Bone marrow aspirate smear
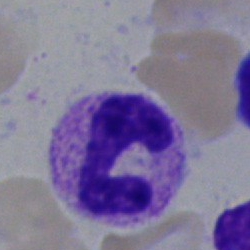This is a segmented neutrophil.